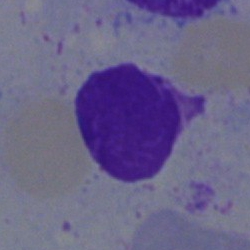Showing an artefact.